Peripheral blood film.
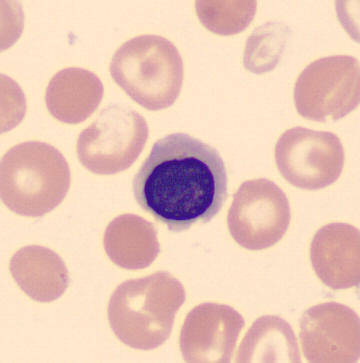Impression → nucleated red cell.